Bone marrow smear. Cell of interest centered in the field.
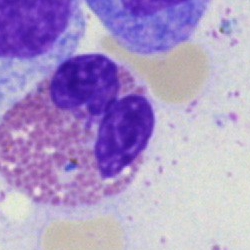
Q: Identify the cell.
A: This is an eosinophilic granulocyte.